Image size 250×250; brightfield, 40× oil-immersion objective; bone marrow aspirate smear
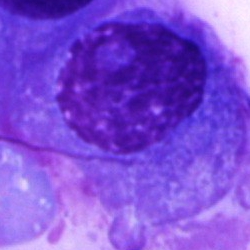

Showing a plasmacyte.